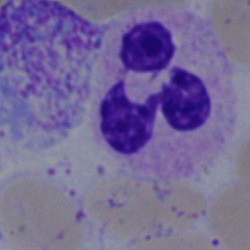 Classification = neutrophil (segmented).